Bone marrow smear — 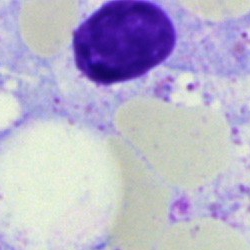
Cell at the center identified as an artefact.